Bone marrow aspirate smear:
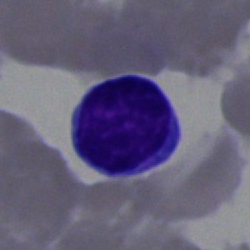Classification = lymphocyte.